Bone marrow aspirate smear. Brightfield microscopy, 40× oil immersion
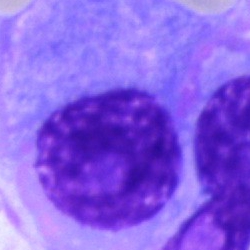Classification: plasmacyte.